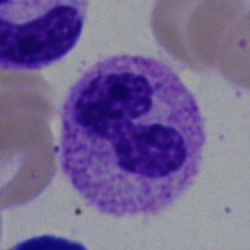
The cell type is neutrophil (segmented).